Bone marrow aspirate smear: 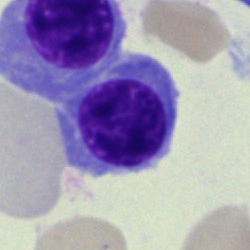
Specimen: bone marrow smear.
Morphological class: normoblast.